Bone marrow aspirate smear
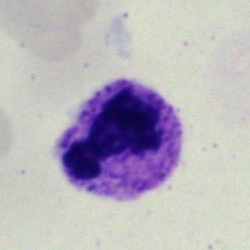 Classification = polymorphonuclear neutrophil.